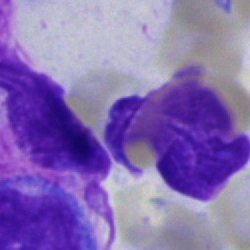
Single-cell crop from a bone marrow smear: artefact.